Bone marrow smear.
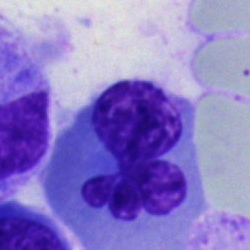Q: Identify the cell.
A: This is an erythroblast.